40× oil immersion; bone marrow aspirate smear.
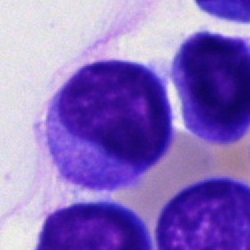
Morphological class = blast.